Bone marrow aspirate smear; field centered on one cell: 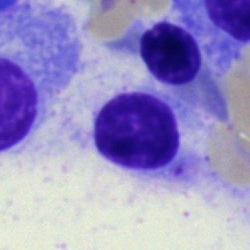 Cell type — lymphocyte.